40× oil immersion · cropped around one cell · bone marrow aspirate smear: 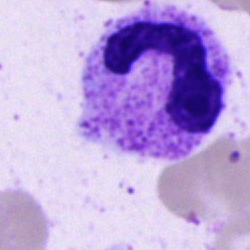 Cell type — stab cell.